May-Grünwald-Giemsa stain · 40× objective, oil immersion · bone marrow smear: 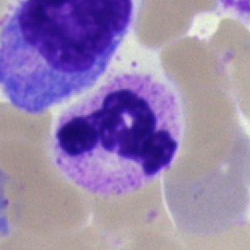Cell at the center identified as a neutrophil (segmented).